Bone marrow aspirate smear:
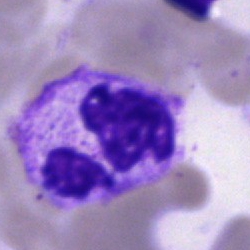

Specimen: bone marrow aspirate smear.
Cell type: polymorphonuclear neutrophil.
Lineage: myeloid.